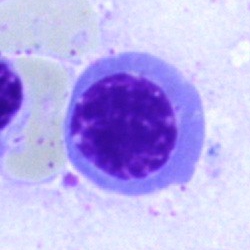
Cell type — nucleated red cell.